Bone marrow smear:
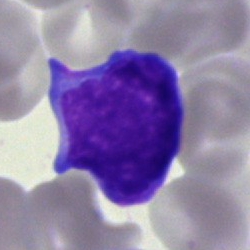 Morphological class — blast.